Bone marrow smear. May-Grünwald-Giemsa stain.
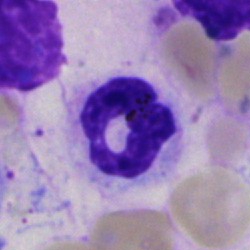
The cell shown is a polymorphonuclear neutrophil.